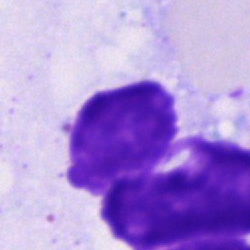{"cell_type": "artifact"}